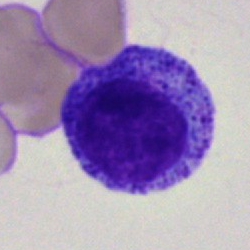 Cell type = myelocyte.